Bone marrow aspirate smear:
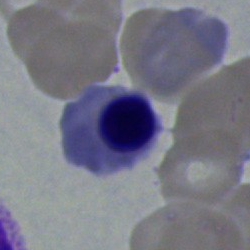 A nucleated red cell.